Bone marrow smear: 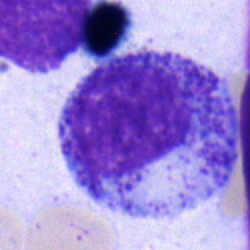

Cell at the center identified as a progranulocyte.